250 by 250 pixels; bone marrow aspirate smear: 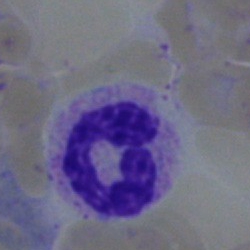

Impression — segmented neutrophil.